Single-cell crop. Bone marrow smear.
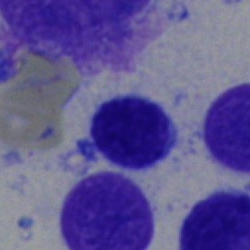Showing a lymphocyte.